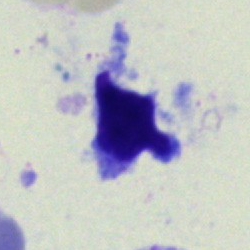
Cell type: lymphocyte.